Single-cell crop. Bone marrow aspirate smear. 250×250:
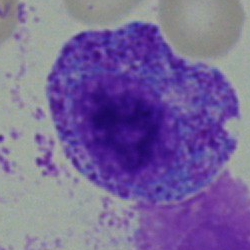Cell: promyelocyte.